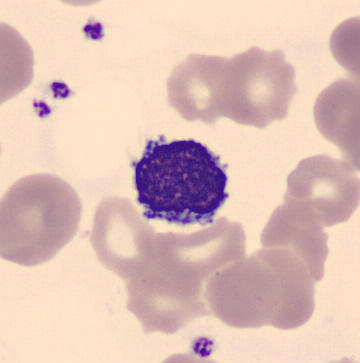Peripheral blood smear; field centered on one cell. Showing a lymphocyte.